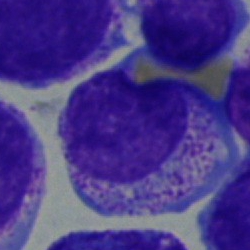

Q: Which cell type is shown here?
A: Promyelocyte.